Bone marrow smear · image size 250×250.
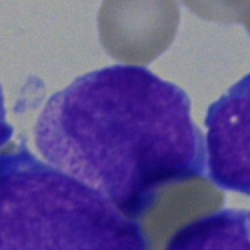

Morphology — blast.